250×250 px; bone marrow aspirate smear
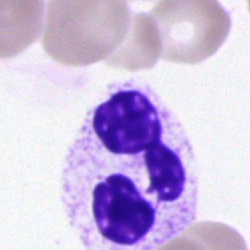Morphological class — segmented neutrophil.